Bone marrow smear: 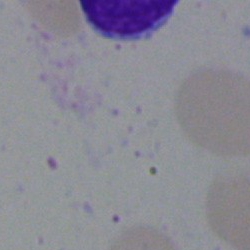Q: What is shown here?
A: This is an artefact.